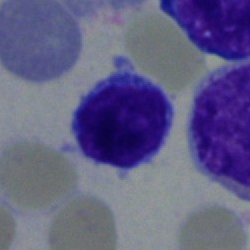

A lymphocyte.